Bone marrow smear. May-Grünwald-Giemsa stain.
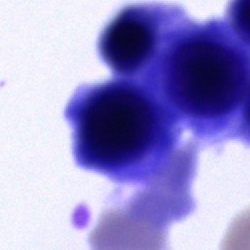Q: What is shown here?
A: It is an unidentifiable cell.